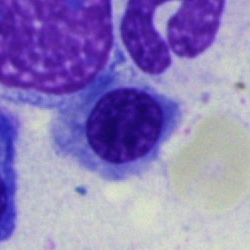
Specimen: bone marrow smear.
Morphological class: erythroblast.